Bone marrow aspirate smear
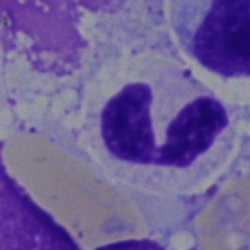 The cell shown is a segmented neutrophil.